Bone marrow smear: 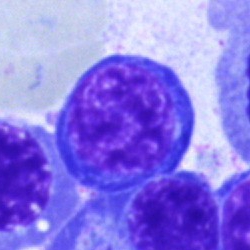

Classification — nucleated red blood cell.